Bone marrow smear — 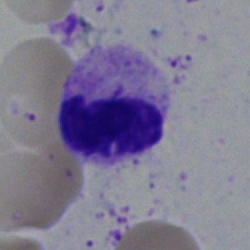 Impression — neutrophil (segmented).